Pappenheim-stained · bone marrow smear:
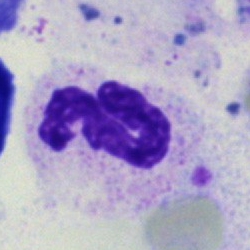 The cell type is neutrophil (segmented).